Bone marrow smear — 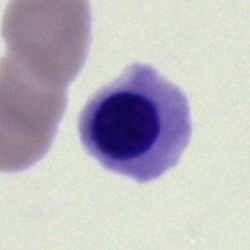 The cell is nucleated red cell.